Bone marrow smear · 250×250.
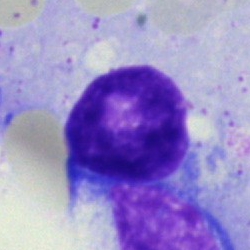
Morphology consistent with a lymphocyte.